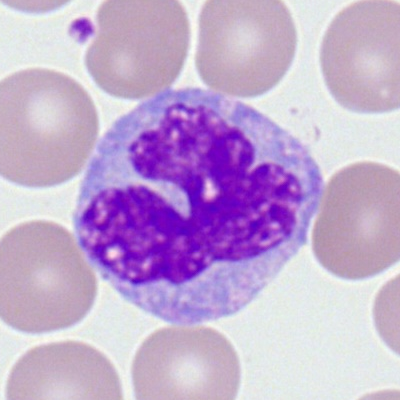The cell type is monocyte.